Bone marrow smear — 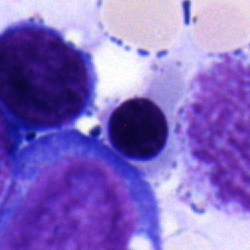 Cell type = nucleated red blood cell.